Bone marrow aspirate smear.
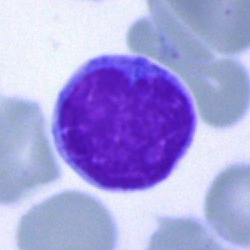
The cell is lymphocyte.